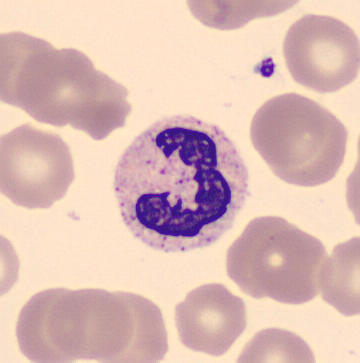
Acquisition: Peripheral blood smear.
Q: What type of cell is this?
A: A segmented neutrophil.